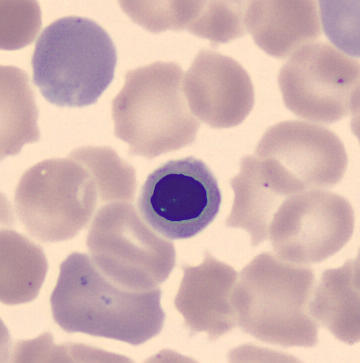

Identified as a nucleated red blood cell. Peripheral blood smear.